Bone marrow smear — 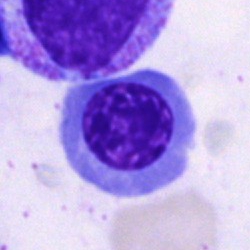

The morphological class is normoblast.